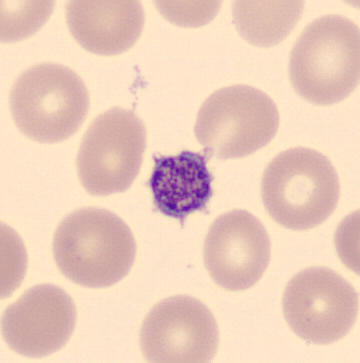

Morphology consistent with a platelet.

Image: Peripheral blood film.